Bone marrow smear. Field centered on one cell. May-Grünwald-Giemsa/Pappenheim stain — 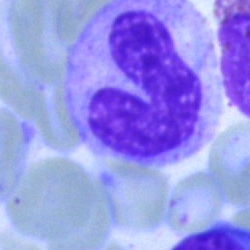

Q: What is shown here?
A: This is a stab cell.